May-Grünwald-Giemsa/Pappenheim stain; bone marrow aspirate smear; image size 250×250: 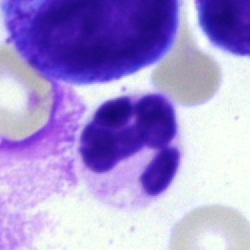 Specimen: bone marrow smear.
Classification: neutrophil (segmented).